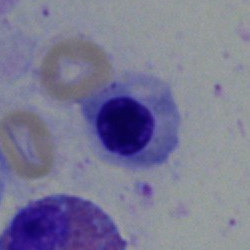 This is a nucleated red cell.